Bone marrow aspirate smear — 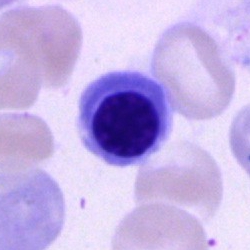
Specimen: bone marrow smear.
Cell type: erythroblast.
Lineage: erythroid.